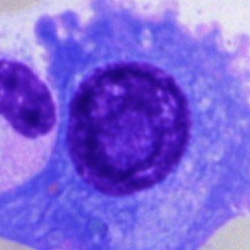 Q: Identify the cell.
A: It is a plasmacyte.